Field centered on one cell. Peripheral blood film:
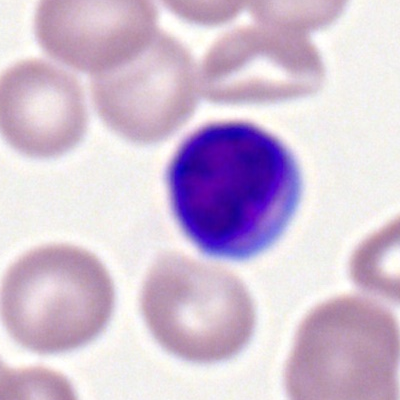 Cell at the center identified as a typical lymphocyte.